Peripheral blood film — 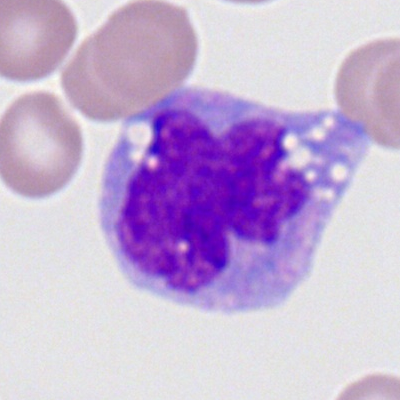
Q: What type of cell is this?
A: Monocyte.